Bone marrow aspirate smear — 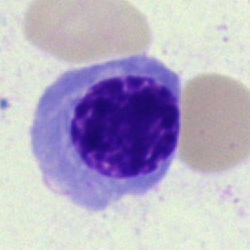
Cell = nucleated red blood cell.